Cropped around one cell. Bone marrow aspirate smear — 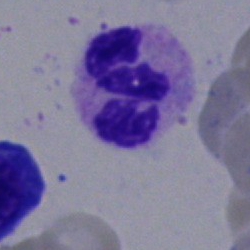
Impression → polymorphonuclear neutrophil.